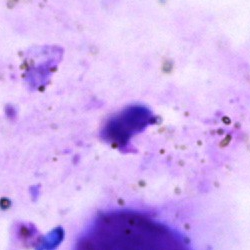 The cell is artefact.